Bone marrow aspirate smear:
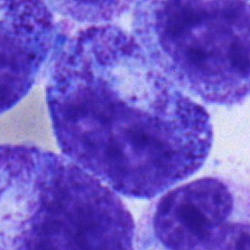Morphological class: lymphocyte.